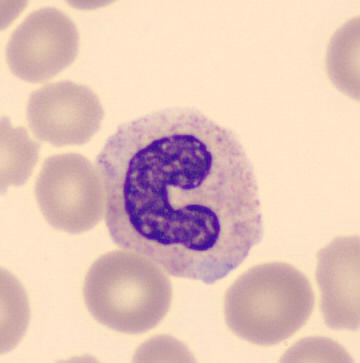Q: Identify the cell.
A: It is a band-form neutrophil. May-Grünwald-Giemsa-stained · single-cell crop · peripheral blood smear.